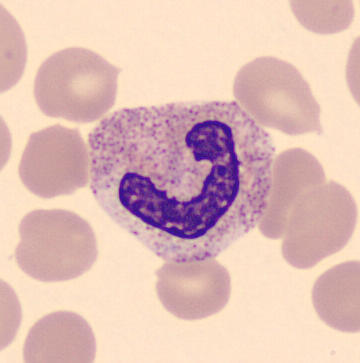Classification — polymorphonuclear neutrophil.